Bone marrow aspirate smear — 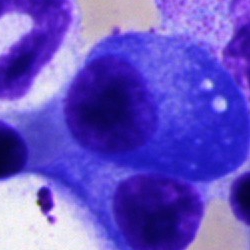
This is a plasma cell.